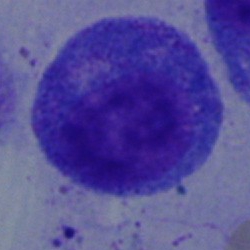
Cell type — progranulocyte.